40× oil immersion · bone marrow smear
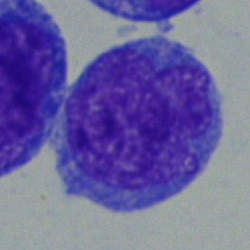

Morphology consistent with a blast.